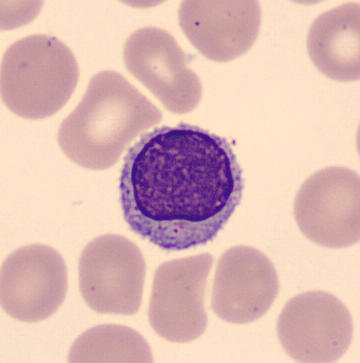 Image: Peripheral blood film.
Q: What cell is this?
A: This is a lymphocyte.